Bone marrow aspirate smear; brightfield microscopy, 40× oil immersion.
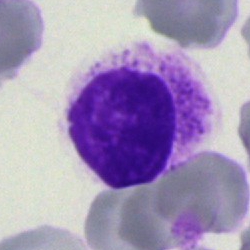 Q: What is shown here?
A: This is an artefact.